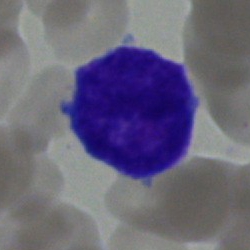
Bone marrow smear showing a blast cell.